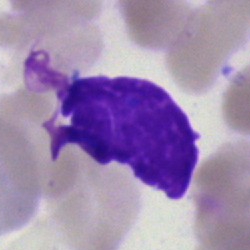Q: What is shown here?
A: It is an artifact.